Bone marrow aspirate smear — 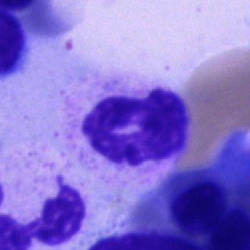
Segmented neutrophil.